Bone marrow smear; 40× objective, oil immersion — 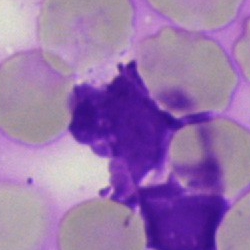

Q: What is shown here?
A: It is an artifact.